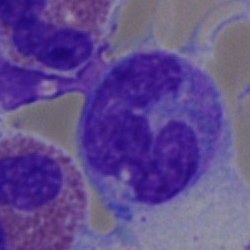

Cell type: monocyte.